Brightfield microscopy, 40× oil immersion; bone marrow aspirate smear; 250×250 px:
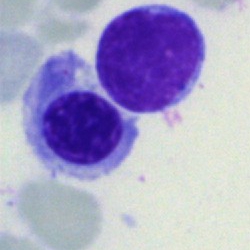
An erythroblast.